250 by 250 pixels; bone marrow aspirate smear; brightfield, 40× oil-immersion objective.
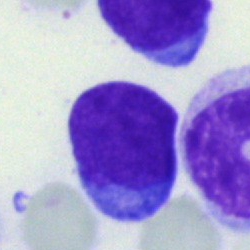Specimen: bone marrow aspirate smear.
Cell type: blast.